Cell of interest centered in the field · bone marrow aspirate smear
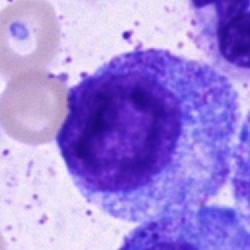Cell type — promyelocyte.